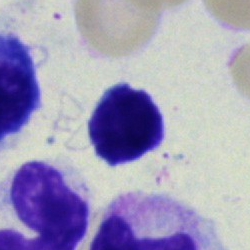 Lymphocyte.